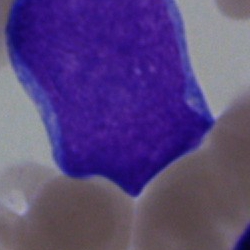

Classification = blast cell.